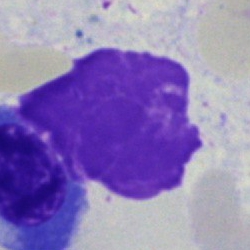An artefact on a bone marrow smear.